Field centered on one cell. Bone marrow smear. Image size 250×250.
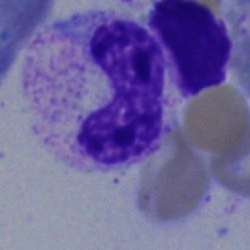

Cell = stab cell.